Bone marrow smear.
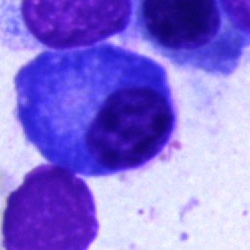The classification is plasmacyte.